Bone marrow smear: 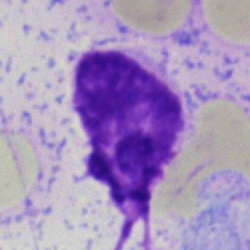

Q: What is shown here?
A: An artefact.